250 by 250 pixels · bone marrow aspirate smear
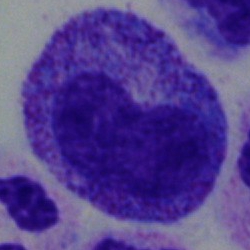
Showing a metamyelocyte.